Bone marrow smear; 40× oil immersion.
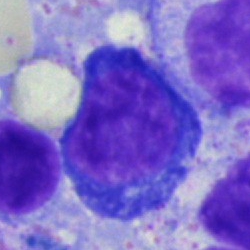Classification: pronormoblast.